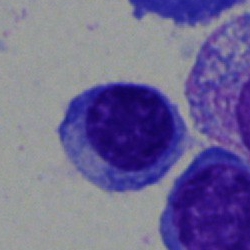Bone marrow smear showing a lymphocyte.